Bone marrow smear:
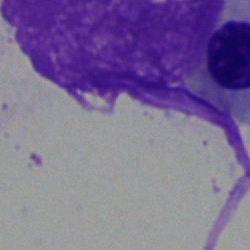 Showing an artifact.